Bone marrow aspirate smear:
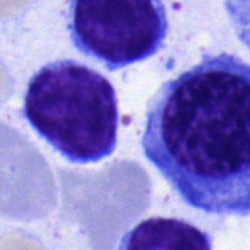Morphological class: normoblast.